Bone marrow smear · image size 250×250:
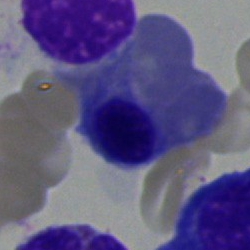This is a nucleated red blood cell.